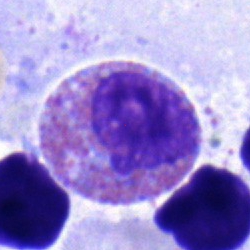 Morphology → eosinophil.